40× objective, oil immersion · bone marrow smear: 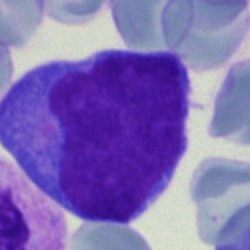Morphology → blast cell.